40× objective, oil immersion; bone marrow smear.
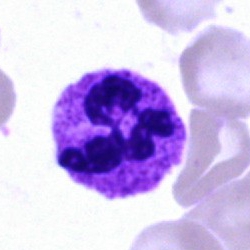Specimen: bone marrow aspirate smear.
Cell type: neutrophil (segmented).
Lineage: myeloid.